Peripheral blood smear
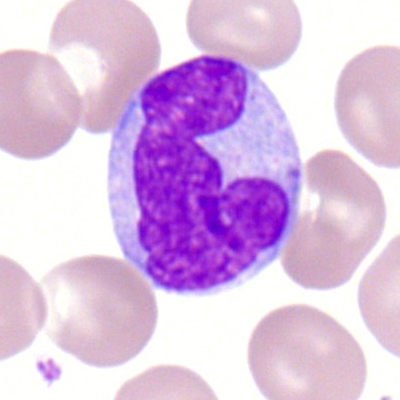Impression — monocyte.